Bone marrow smear:
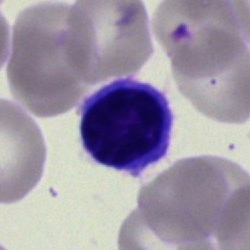Morphological class — lymphocyte.